Bone marrow smear · brightfield microscopy, 40× oil immersion — 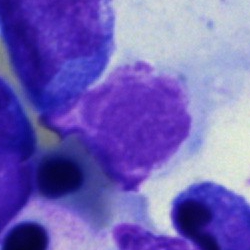

The cell shown is an artefact.